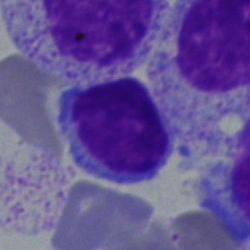

Specimen: bone marrow aspirate smear.
Morphological class: lymphocyte.